Single-cell crop. Peripheral blood film.
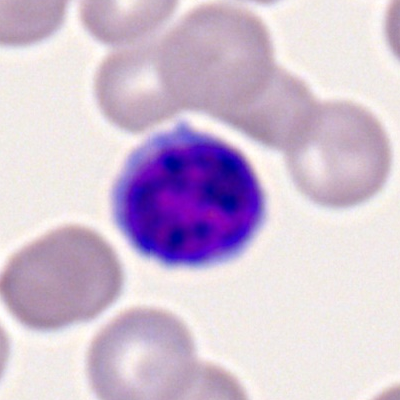
Classification = lymphocyte.